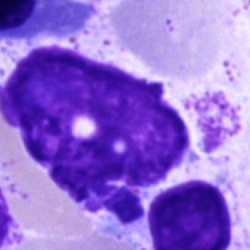

The cell type is artifact.